250 by 250 pixels. Bone marrow aspirate smear:
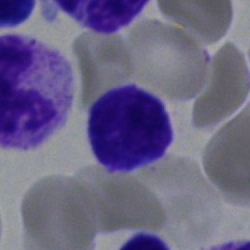Q: What cell is this?
A: Lymphocyte.